Brightfield microscopy, 40× oil immersion · bone marrow smear: 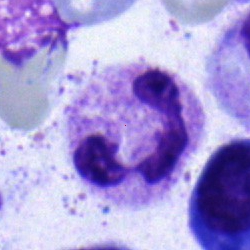Classification: neutrophil (segmented).